Bone marrow smear:
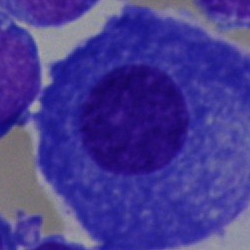

Q: Identify the cell.
A: A plasmacyte.